Bone marrow smear. 250×250.
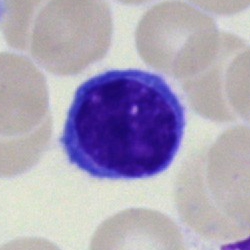

This is a lymphocyte.